250 by 250 pixels · bone marrow aspirate smear — 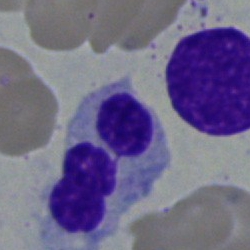 Morphological class: nucleated red blood cell.